Bone marrow aspirate smear — 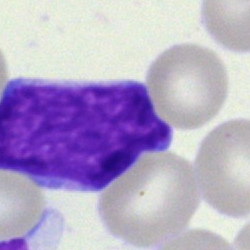Cell = blast.